Peripheral blood smear. 400×400 px
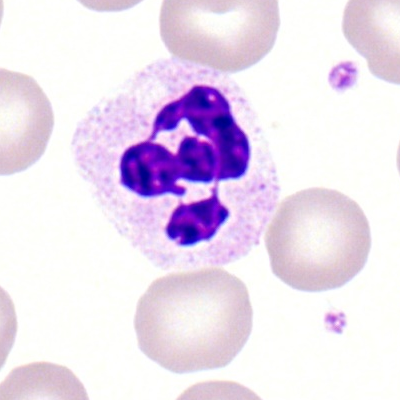
Cell type: polymorphonuclear neutrophil.